Bone marrow aspirate smear: 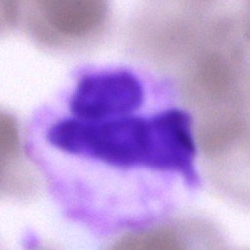 Specimen: bone marrow smear.
Morphological class: neutrophil (segmented).